40× oil immersion. Bone marrow smear: 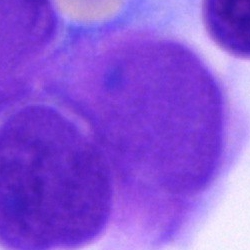

Q: What is shown here?
A: This is an artifact.